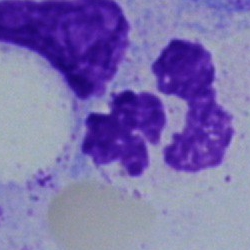

Q: What cell is this?
A: A neutrophil (segmented).